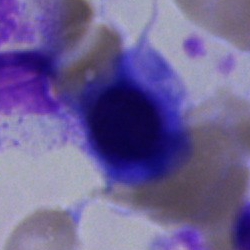

Specimen: bone marrow smear.
Cell type: erythroblast.
Lineage: erythroid.